Bone marrow smear — 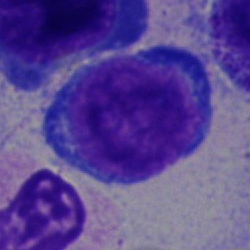 The cell type is proerythroblast.